Bone marrow aspirate smear. Image size 250×250 — 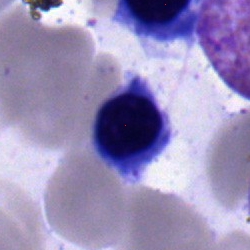 Morphology — nucleated red cell.